250×250 px · bone marrow smear: 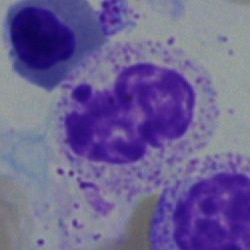 Cell type = neutrophil (band).